Bone marrow smear
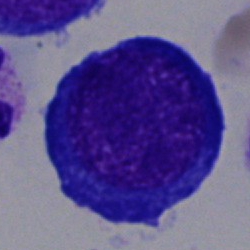

An erythroblast.